Bone marrow aspirate smear · brightfield, 40× oil-immersion objective
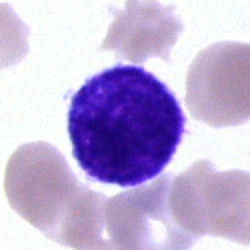

Q: What cell is this?
A: This is a lymphocyte.